Image size 250×250; bone marrow smear — 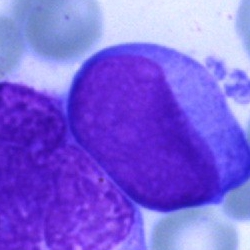
A blast cell.